Brightfield microscopy, 40× oil immersion. Bone marrow smear: 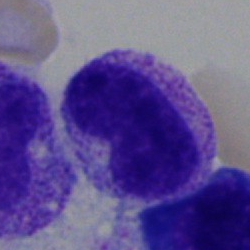

Metamyelocyte.